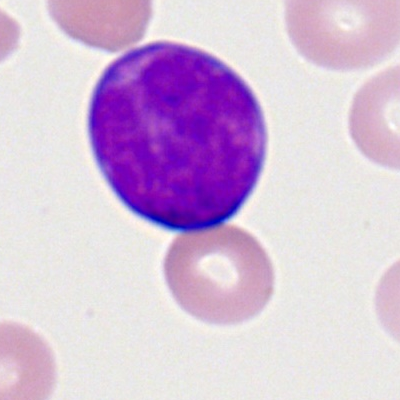

The cell shown is a myeloid blast.